Bone marrow smear. Cropped around one cell: 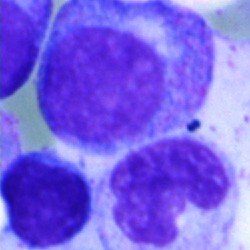

This is a myelocyte.